Peripheral blood smear — 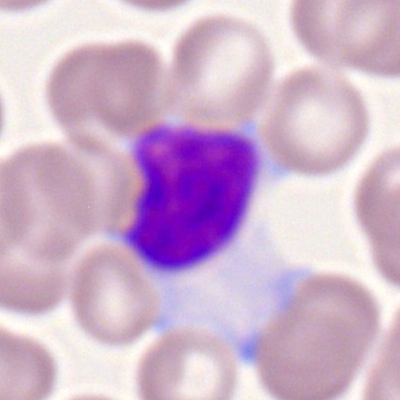

Impression → lymphocyte.